Bone marrow smear; Pappenheim-stained.
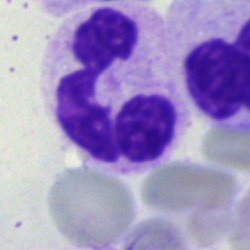 {"cell_type": "polymorphonuclear neutrophil"}